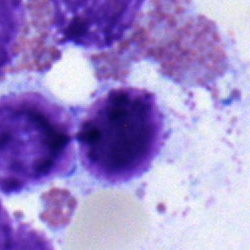

Lymphocyte.